Bone marrow aspirate smear — 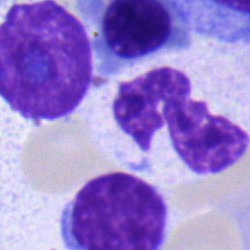

This is a stab cell.